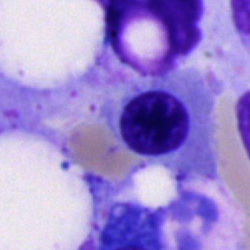 Cell: normoblast.